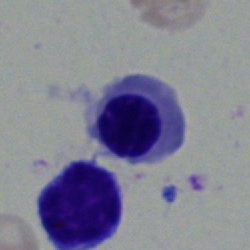
{"cell_type": "nucleated red cell", "lineage": "erythroid"}